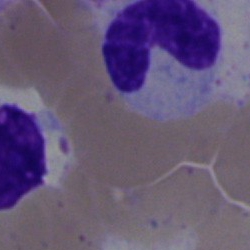Bone marrow smear showing a stab cell.